May-Grünwald-Giemsa/Pappenheim stain · bone marrow smear — 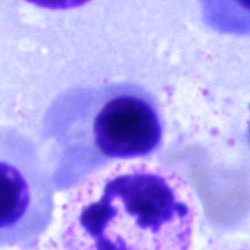
Specimen: bone marrow aspirate smear.
Classification: normoblast.